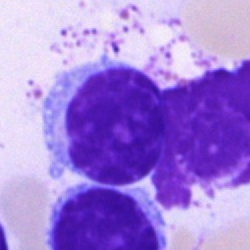 Q: Which cell type is shown here?
A: A lymphocyte.